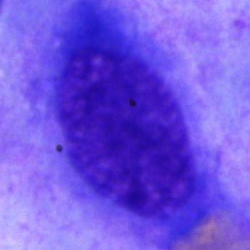 Q: What is shown here?
A: This is an artifact.